Bone marrow smear
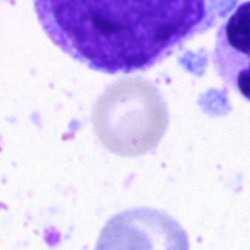

Impression — artefact.